Peripheral blood film: 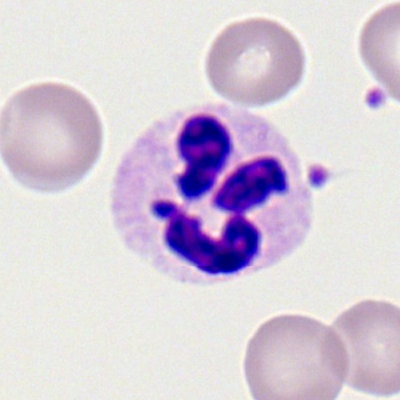

The cell is neutrophil (segmented).